Bone marrow smear. May-Grünwald-Giemsa/Pappenheim stain. Single-cell crop:
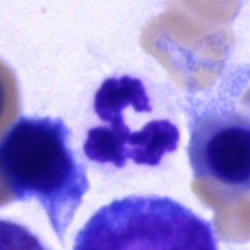 The cell is segmented neutrophil.